Bone marrow aspirate smear; field centered on one cell; 40× oil immersion.
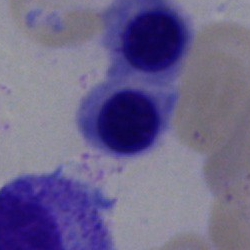

Q: What cell is this?
A: It is a nucleated red cell.